Bone marrow aspirate smear · brightfield microscopy, 40× oil immersion — 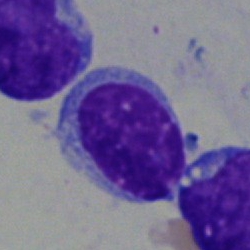

Q: Which cell type is shown here?
A: Lymphocyte.